40× objective, oil immersion. Bone marrow aspirate smear: 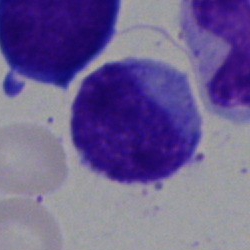Morphology consistent with a lymphocyte.